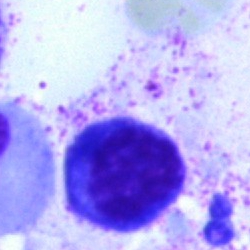
Specimen: bone marrow aspirate smear.
Cell: lymphocyte.
Lineage: lymphoid.